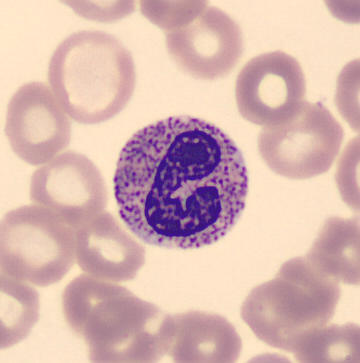Peripheral blood film, cell at the center — band-form neutrophil.